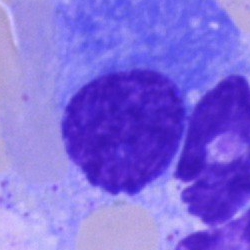

Single-cell crop from a bone marrow smear: plasmacyte.